Brightfield microscopy, 40× oil immersion · bone marrow smear: 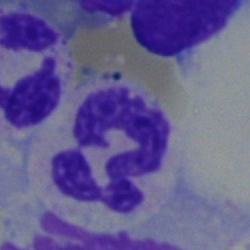 {"cell_type": "segmented neutrophil", "lineage": "myeloid"}